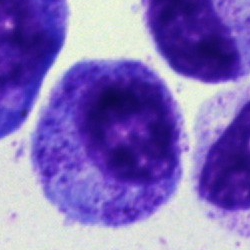
Single-cell crop from a bone marrow smear: myelocyte.